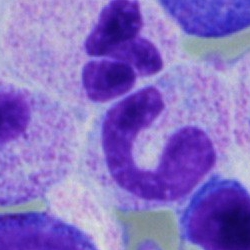 Impression — band neutrophil.